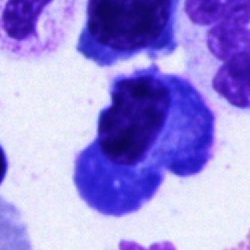

Single-cell crop from a bone marrow smear: plasmacyte.